Bone marrow aspirate smear: 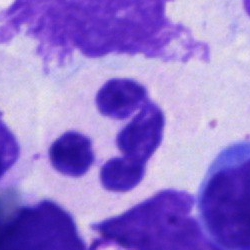

This is a polymorphonuclear neutrophil.